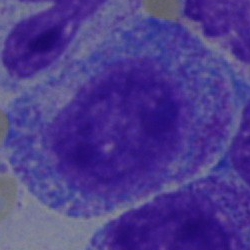
Specimen: bone marrow smear.
Cell: progranulocyte.
Lineage: myeloid.